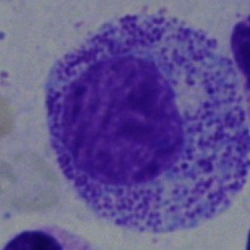
The cell shown is a myelocyte.